May-Grünwald-Giemsa stain; bone marrow aspirate smear
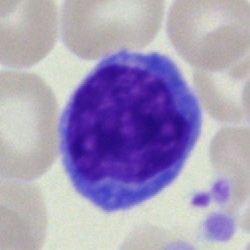

Morphology consistent with a lymphocyte.